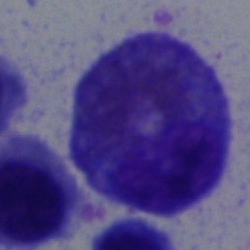

Morphological class — progranulocyte.